Bone marrow aspirate smear
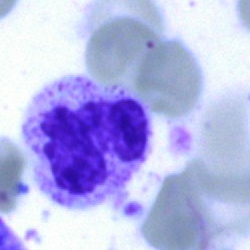

Classification — segmented neutrophil.